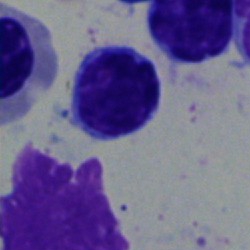

Q: Which cell type is shown here?
A: A lymphocyte.